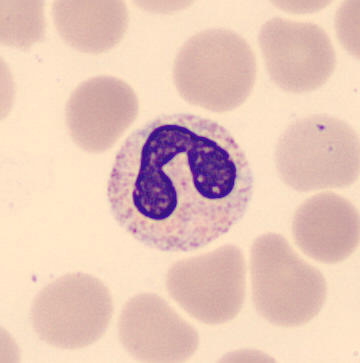Specimen: peripheral blood film.
Cell type: band-form neutrophil.
Lineage: myeloid.